250×250 · bone marrow smear: 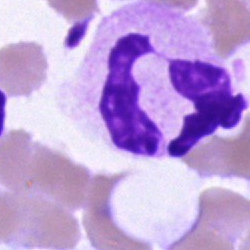Impression → segmented neutrophil.